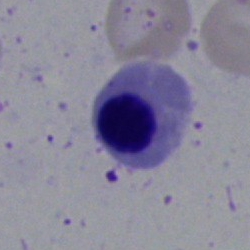

Q: What is the morphological classification of this cell?
A: This is a nucleated red cell.